Bone marrow smear — 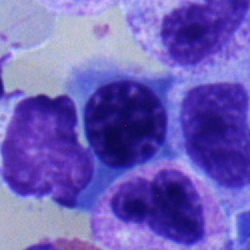

The cell shown is a normoblast.